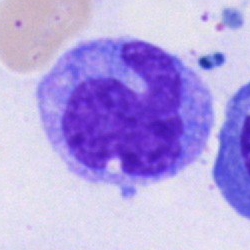Showing a monocyte.